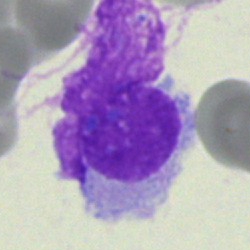 Classification: artifact.